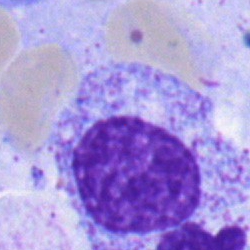 The cell is myelocyte.